Bone marrow smear · 250 by 250 pixels.
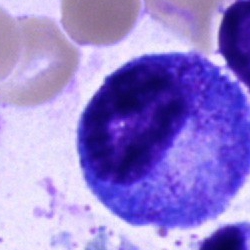Classification = progranulocyte.